Bone marrow aspirate smear:
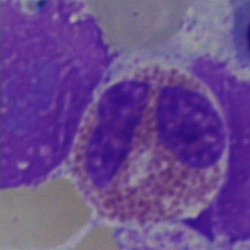
This is an eosinophil.